Bone marrow smear:
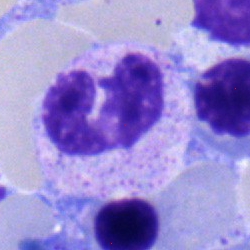Neutrophil (band).